Pappenheim-stained. Bone marrow smear.
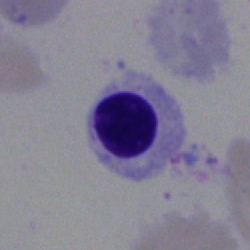 Showing an erythroblast.